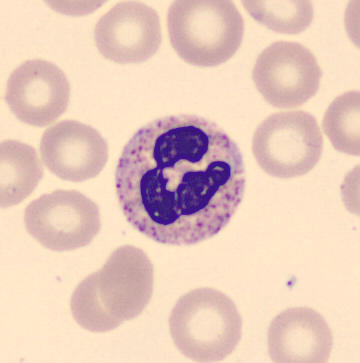

This is a polymorphonuclear neutrophil.

360 by 363 pixels. Peripheral blood smear. Imaged on a CellaVision DM96 analyser.